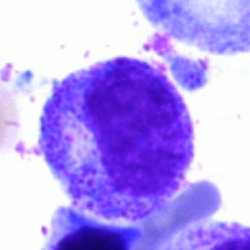
Morphology consistent with a myelocyte.